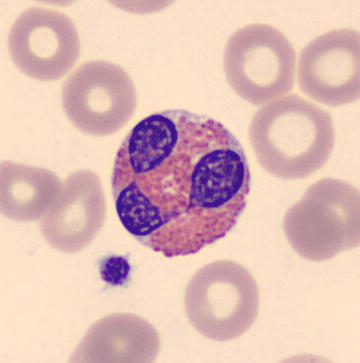 Q: What is the morphological classification of this cell?
A: It is an eosinophil.